Peripheral blood smear.
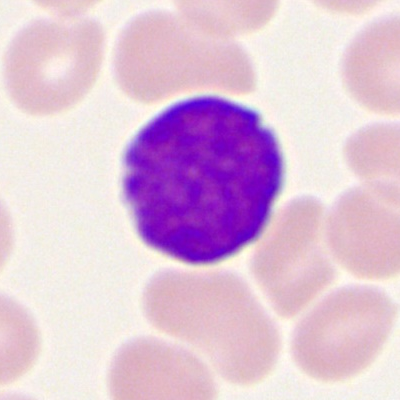Myeloid blast.